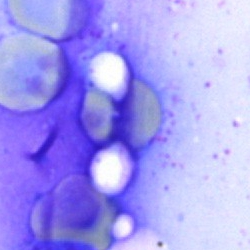

Q: What is shown here?
A: An artefact.